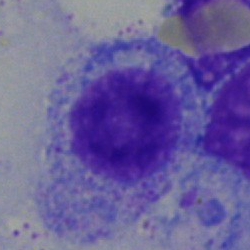 Cell type: myelocyte.